Bone marrow aspirate smear. 40× objective, oil immersion:
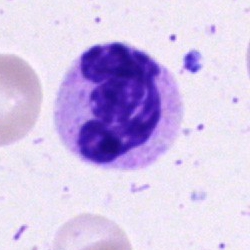
Morphological class — neutrophil (segmented).